Field centered on one cell. Bone marrow smear — 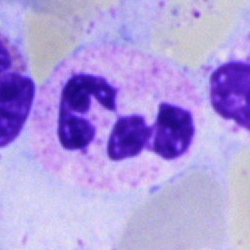 Cell type: polymorphonuclear neutrophil.